Bone marrow aspirate smear · May-Grünwald-Giemsa stain · 250×250 px
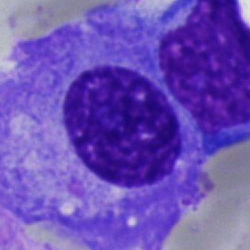

Q: Identify the cell.
A: It is a plasmacyte.